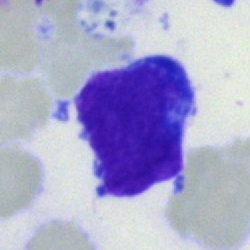
Specimen: bone marrow aspirate smear.
Morphological class: blast.